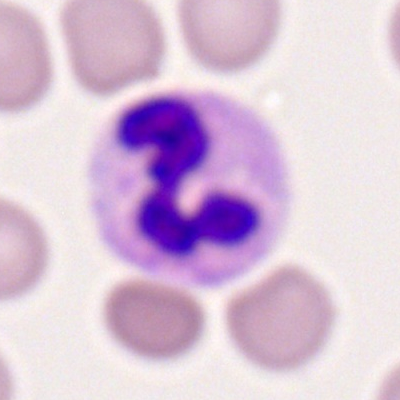

Peripheral blood film, cell at the center — polymorphonuclear neutrophil.